Bone marrow aspirate smear. Cell of interest centered in the field. MGG-stained
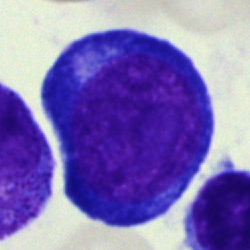
Cell type: proerythroblast.